Bone marrow aspirate smear:
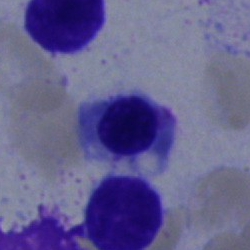 Nucleated red blood cell.